Bone marrow smear — 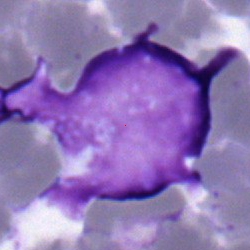

Lymphocyte.